250×250 px · bone marrow smear · May-Grünwald-Giemsa stain: 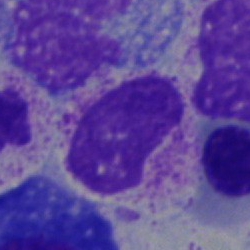 Classification — metamyelocyte.